Bone marrow aspirate smear: 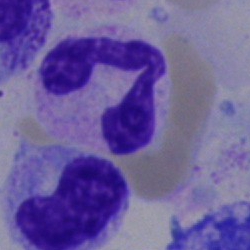Morphological class — segmented neutrophil.